Image size 250×250; bone marrow aspirate smear.
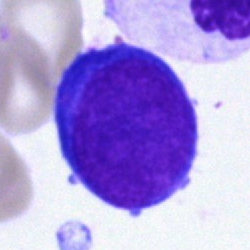Specimen: bone marrow aspirate smear.
Cell: blast cell.